Bone marrow aspirate smear; field centered on one cell: 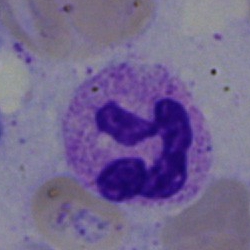
Segmented neutrophil.